Bone marrow aspirate smear
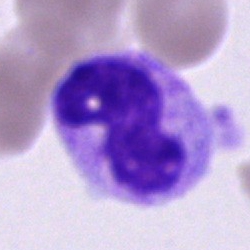

Impression → stab cell.